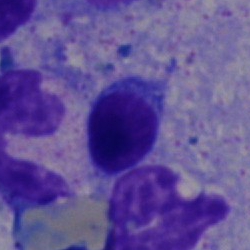
Single-cell crop from a bone marrow smear: lymphocyte.